Bone marrow smear. Image size 250×250
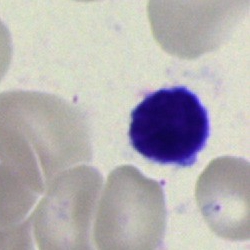Morphology — lymphocyte.